Bone marrow aspirate smear — 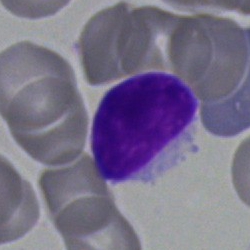

{"cell_type": "lymphocyte"}